Bone marrow aspirate smear; 250 by 250 pixels — 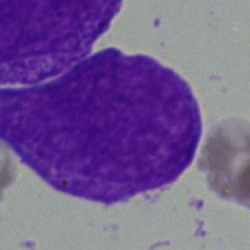

Specimen: bone marrow smear.
Cell: blast.